40× oil immersion. 250×250. Bone marrow smear:
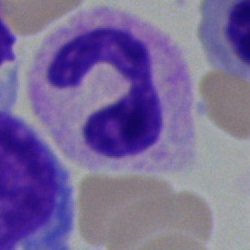Morphology consistent with a segmented neutrophil.